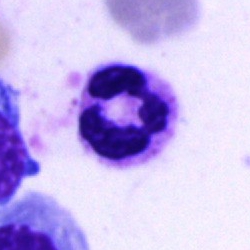 The cell type is neutrophil (segmented).